Bone marrow aspirate smear. Brightfield, 40× oil-immersion objective.
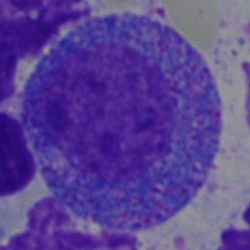Cell type = promyelocyte.